Bone marrow smear · 250×250 px — 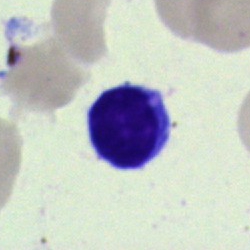
Morphology consistent with a lymphocyte.